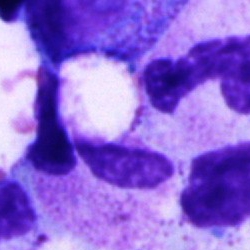 Morphology consistent with a neutrophil (segmented).